Bone marrow aspirate smear: 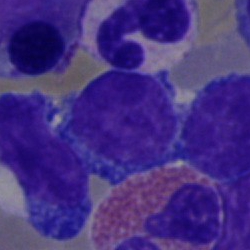 The classification is lymphocyte.